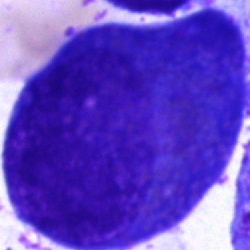 Specimen: bone marrow aspirate smear.
Cell type: progranulocyte.
Lineage: myeloid.